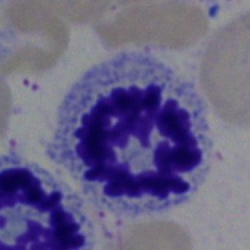

The cell shown is an artefact.